Peripheral blood smear
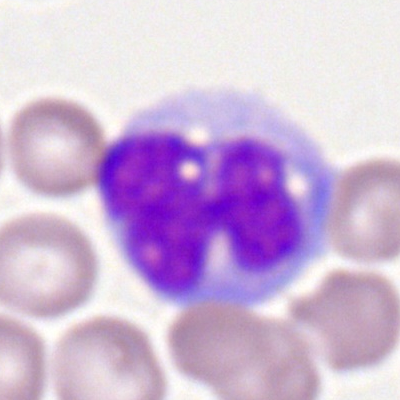
Q: What is shown here?
A: This is a monocyte.